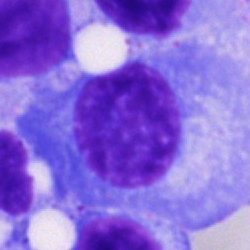
Morphology — plasmacyte.